Image size 250×250; bone marrow aspirate smear; brightfield, 40× oil-immersion objective
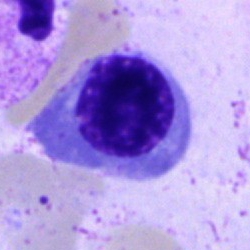
Q: What is shown here?
A: This is a nucleated red blood cell.